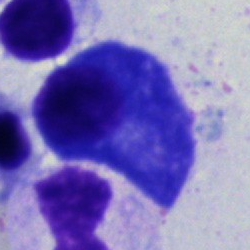
Morphology — plasma cell.